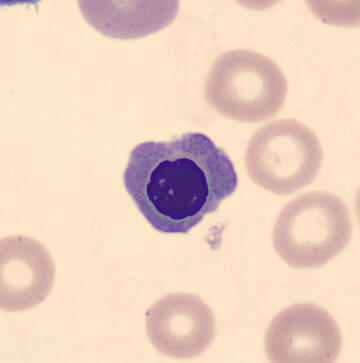A nucleated red cell on a peripheral blood smear.